Bone marrow aspirate smear; brightfield, 40× oil-immersion objective:
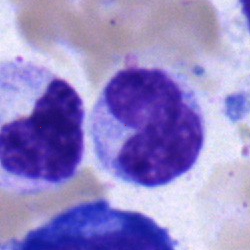Monocyte.